Bone marrow aspirate smear.
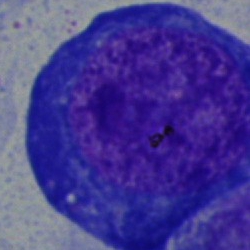

Q: Identify the cell.
A: A proerythroblast.